Romanowsky-type stain · peripheral blood smear — 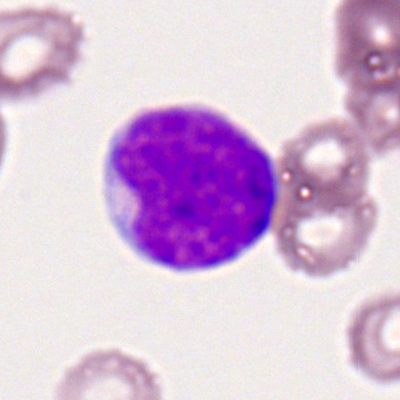

The cell type is myeloblast.